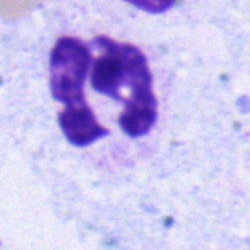

Cell at the center identified as a neutrophil (segmented).